250×250; bone marrow aspirate smear
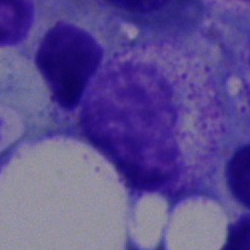
A myelocyte.